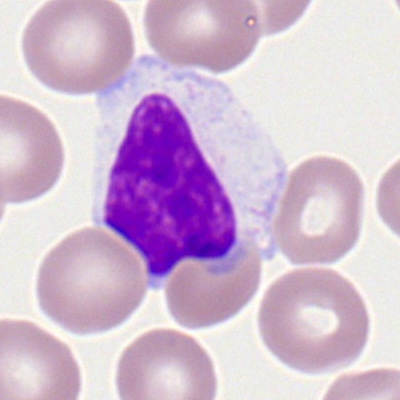
Cell type — lymphocyte.